Bone marrow smear:
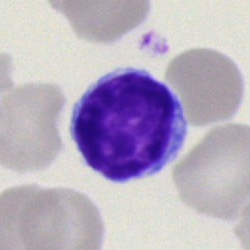 The cell shown is a lymphocyte.